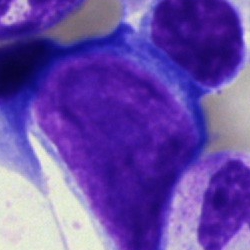 Specimen: bone marrow smear.
Classification: proerythroblast.